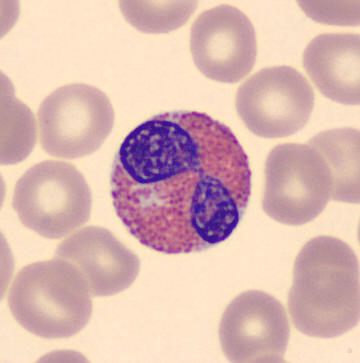Cell type: eosinophilic granulocyte.

Image: Peripheral blood smear.